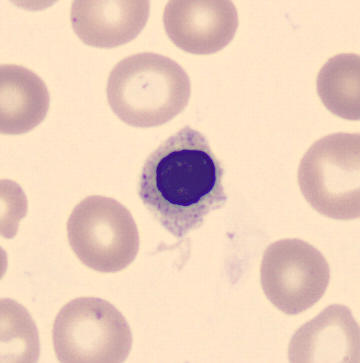
Peripheral blood film; image size 360×363.

Cell — normoblast.